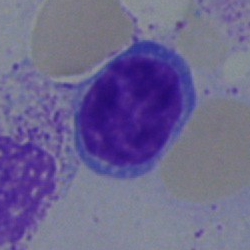
Q: What is shown here?
A: It is a lymphocyte.